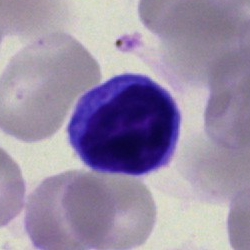 Lymphocyte.